Bone marrow aspirate smear; cropped around one cell; brightfield, 40× oil-immersion objective — 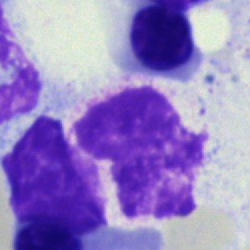
Cell type: artifact.